MGG-stained · bone marrow smear: 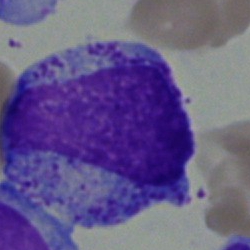 {"cell_type": "myelocyte", "lineage": "myeloid"}